Peripheral blood smear · 400×400 · brightfield, 100× oil-immersion objective:
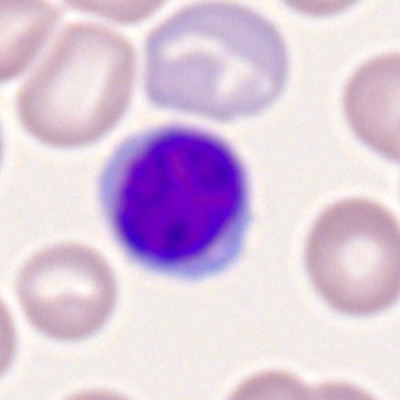 Specimen: peripheral blood smear.
Classification: typical lymphocyte.